Bone marrow aspirate smear.
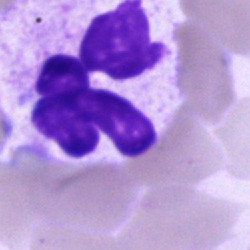Specimen: bone marrow aspirate smear.
Cell type: neutrophil (segmented).